Bone marrow aspirate smear; single-cell crop: 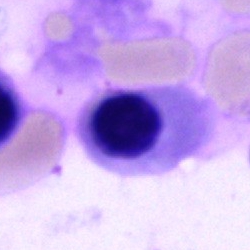 Showing a nucleated red blood cell.